Bone marrow smear.
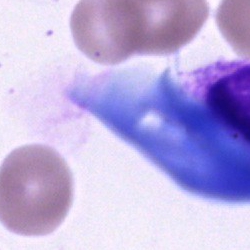Morphology — artifact.